Bone marrow smear: 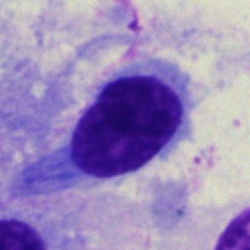A hairy cell.